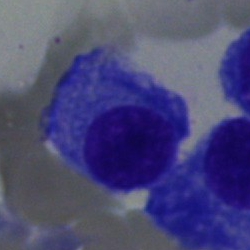Classification — plasmacyte.